Field centered on one cell · brightfield microscopy, 40× oil immersion · bone marrow smear
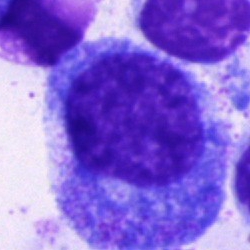
This is a progranulocyte.